40× objective, oil immersion · bone marrow aspirate smear.
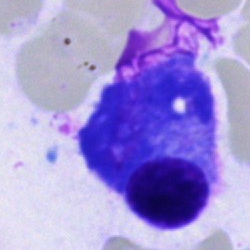 Specimen: bone marrow smear.
Morphological class: plasma cell.